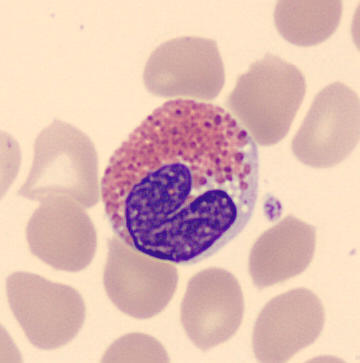 Preparation: Peripheral blood smear. Showing an eosinophil.